Brightfield microscopy, 40× oil immersion · bone marrow smear.
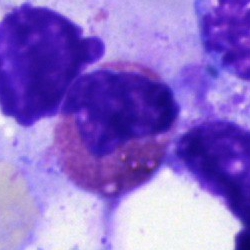 An eosinophilic granulocyte.